Brightfield, 100× oil-immersion objective. Cell of interest centered in the field. Peripheral blood film:
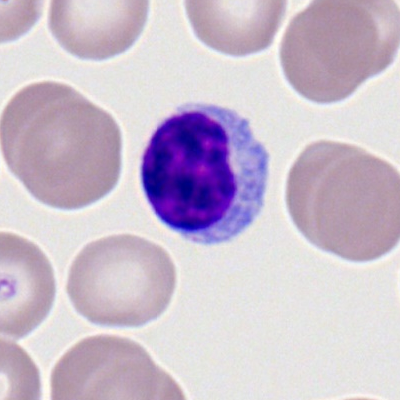 Q: Which cell type is shown here?
A: A typical lymphocyte.